Bone marrow aspirate smear · 250 by 250 pixels: 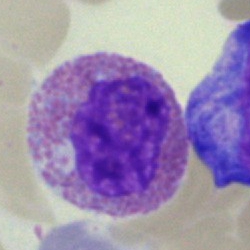

Cell — eosinophilic granulocyte.